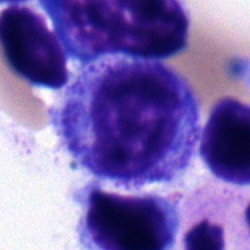
Q: What type of cell is this?
A: It is a myelocyte.